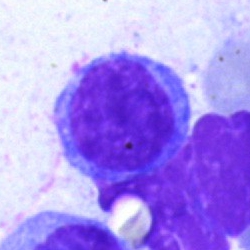The morphological class is lymphocyte.